M8 digital microscope (Precipoint), 100× oil immersion. Peripheral blood film.
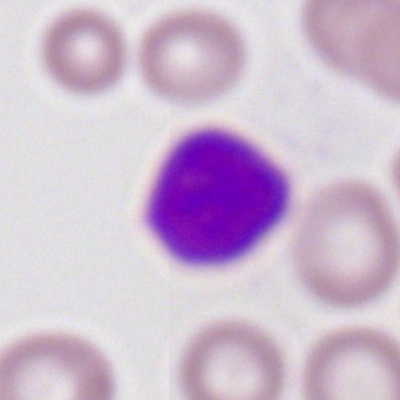

Morphological class — lymphocyte.